May-Grünwald-Giemsa stain · image size 250×250 · bone marrow smear
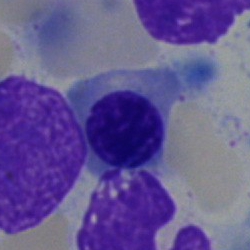Q: Which cell type is shown here?
A: A nucleated red cell.